Brightfield, 100× oil-immersion objective · single-cell crop · peripheral blood smear
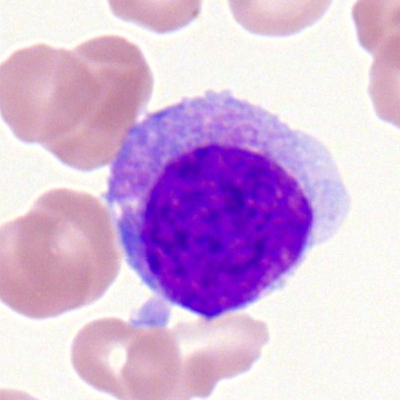

Cell = myeloid blast.